Brightfield, 40× oil-immersion objective · bone marrow smear
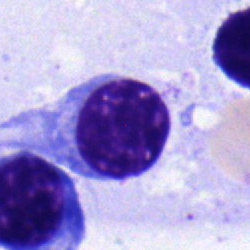

Q: What type of cell is this?
A: Nucleated red cell.